40× objective, oil immersion · MGG-stained · bone marrow smear:
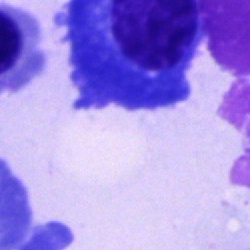 Specimen: bone marrow aspirate smear.
Cell: plasma cell.